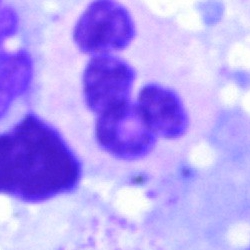
Cell type — neutrophil (segmented).